Bone marrow smear.
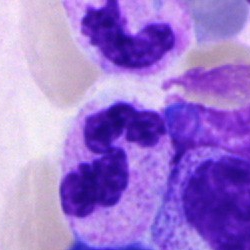

Cell type: segmented neutrophil.